Bone marrow aspirate smear.
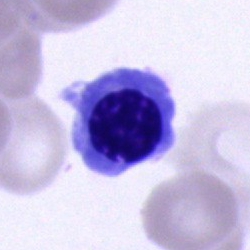Q: Identify the cell.
A: It is an erythroblast.